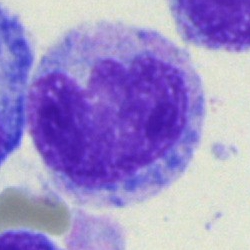Classification = monocyte.